250 by 250 pixels; bone marrow smear; 40× oil immersion.
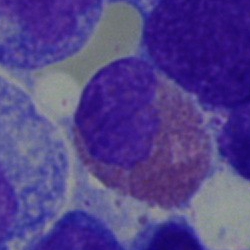
{"cell_type": "eosinophilic granulocyte"}